Peripheral blood film — 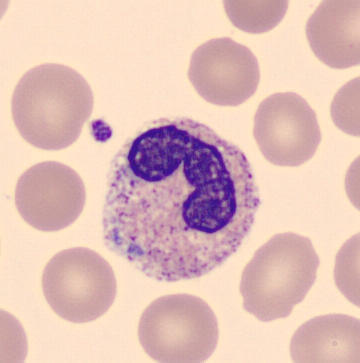 Morphology → stab cell.